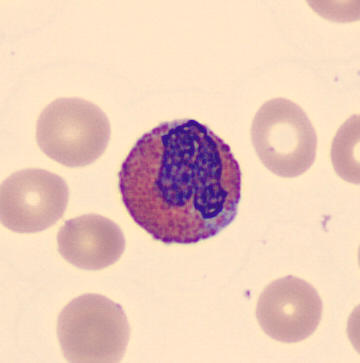 Eosinophil. Image: Peripheral blood smear · 360×363 px.